Bone marrow aspirate smear:
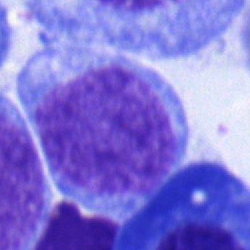The classification is blast.